Peripheral blood film · image size 400×400: 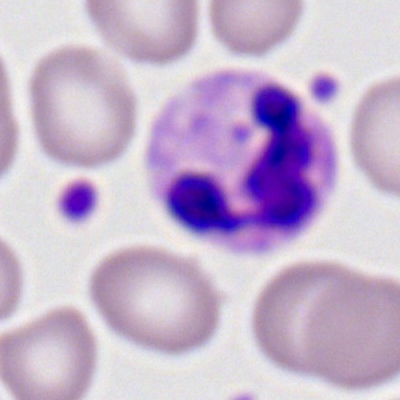Showing a segmented neutrophil.